Bone marrow smear: 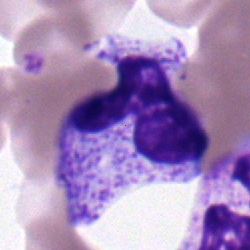

Showing a polymorphonuclear neutrophil.